Bone marrow aspirate smear; field centered on one cell: 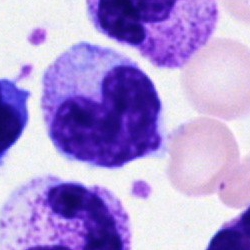 Morphology — metamyelocyte.